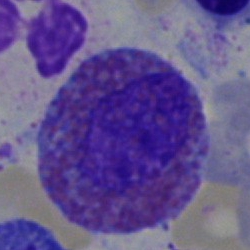
Specimen: bone marrow aspirate smear.
Morphological class: eosinophilic granulocyte.